Cropped around one cell. Bone marrow aspirate smear. Brightfield microscopy, 40× oil immersion:
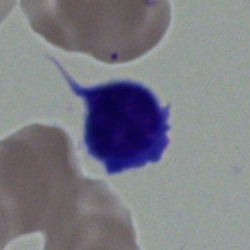 Impression — lymphocyte.